Cell of interest centered in the field. Peripheral blood film — 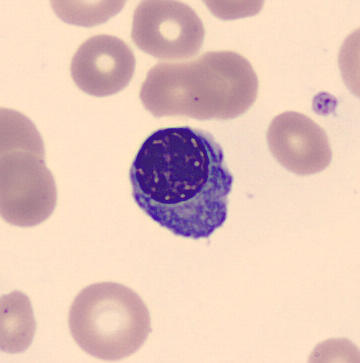Cell type: nucleated red cell.